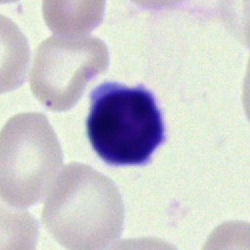A lymphocyte.